Bone marrow aspirate smear: 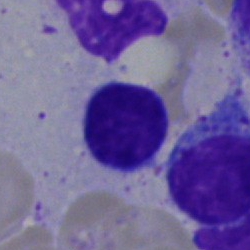
Cell type: lymphocyte.